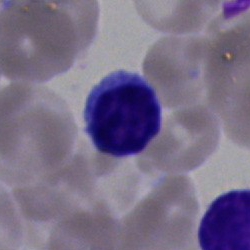

{"cell_type": "lymphocyte", "lineage": "lymphoid"}